Brightfield microscopy, 40× oil immersion · bone marrow aspirate smear
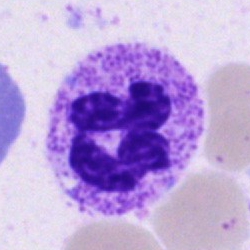
Specimen: bone marrow smear.
Classification: neutrophil (segmented).
Lineage: myeloid.